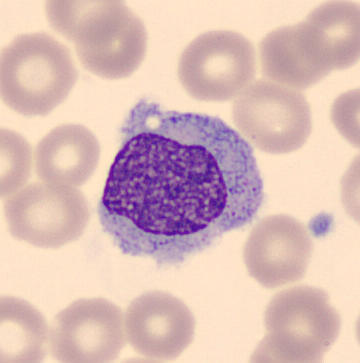
{"cell_type": "monocyte", "lineage": "myeloid"}